Bone marrow smear.
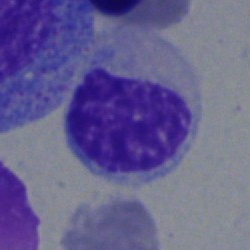
Q: Identify the cell.
A: A myelocyte.